Bone marrow aspirate smear — 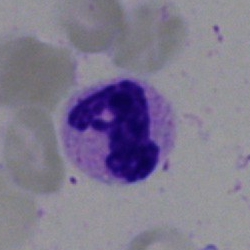

{"cell_type": "polymorphonuclear neutrophil", "lineage": "myeloid"}